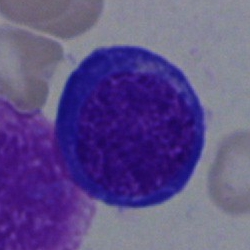

Q: What type of cell is this?
A: It is an erythroblast.